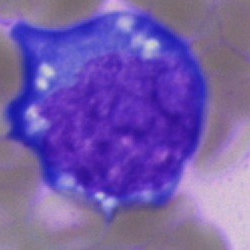Bone marrow smear showing a blast.